Bone marrow smear; cell of interest centered in the field: 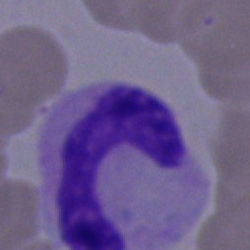 Q: What is shown here?
A: This is a band neutrophil.